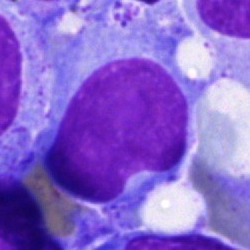

Blast.